Peripheral blood smear — 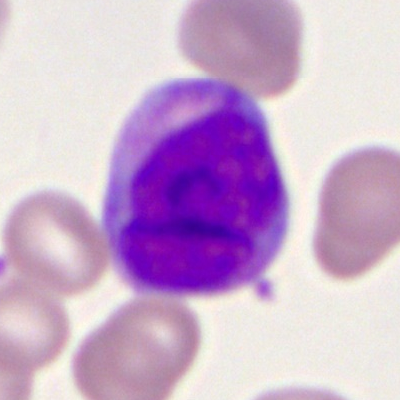

Classification — myeloid blast.